Bone marrow smear.
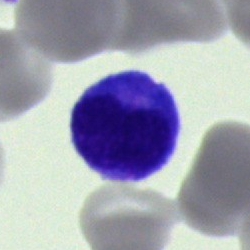 Unidentifiable cell.